100× objective, oil immersion. Peripheral blood film: 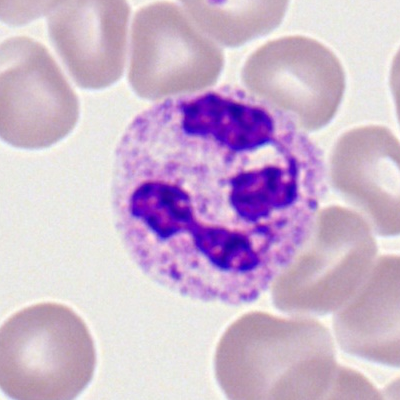
Cell type — segmented neutrophil.